Peripheral blood film: 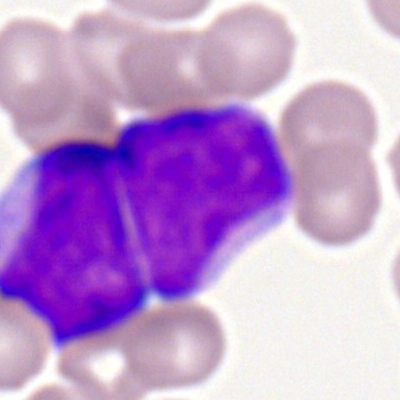

Specimen: peripheral blood smear.
Classification: myeloblast.
Lineage: myeloid.